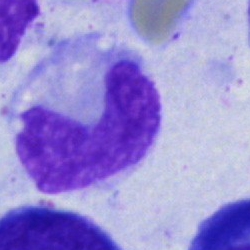A band-form neutrophil.